250×250; bone marrow smear: 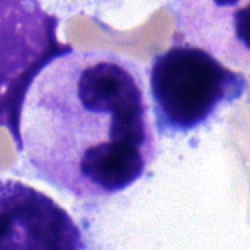
Morphology consistent with a band neutrophil.